Bone marrow aspirate smear.
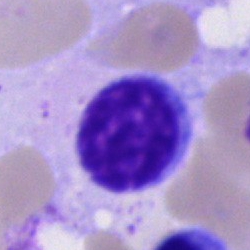Classification: lymphocyte.